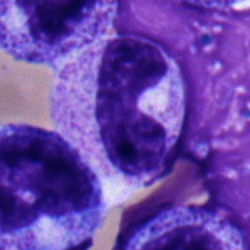

Morphological class = stab cell.